Cropped around one cell. Bone marrow aspirate smear:
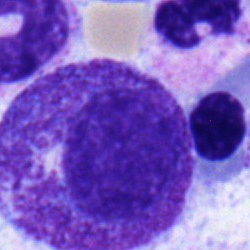
Cell: progranulocyte.